Peripheral blood film — 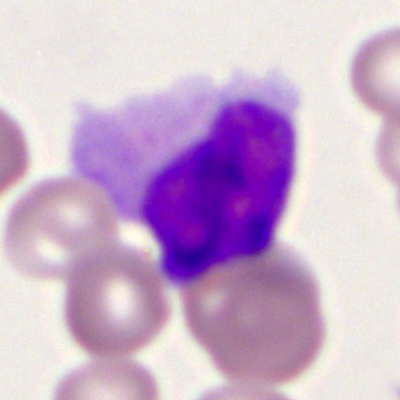

Specimen: peripheral blood film.
Cell type: monocyte.
Lineage: myeloid.